Bone marrow smear.
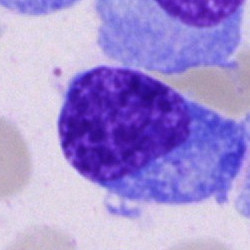
Morphological class: plasma cell.